Bone marrow aspirate smear:
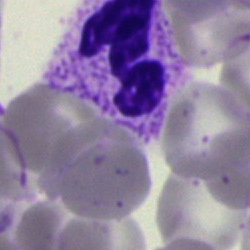
Morphological class: segmented neutrophil.